Peripheral blood film
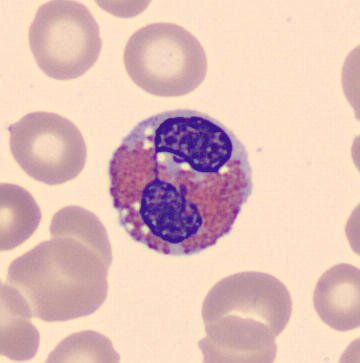 Cell type — eosinophilic granulocyte.